40× oil immersion. Bone marrow aspirate smear:
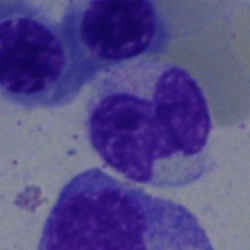

Morphology consistent with a neutrophil (segmented).